Bone marrow aspirate smear: 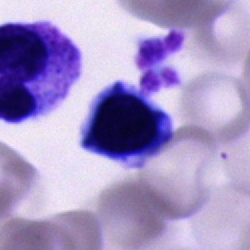
Showing an unidentifiable cell.